Peripheral blood smear. 400×400: 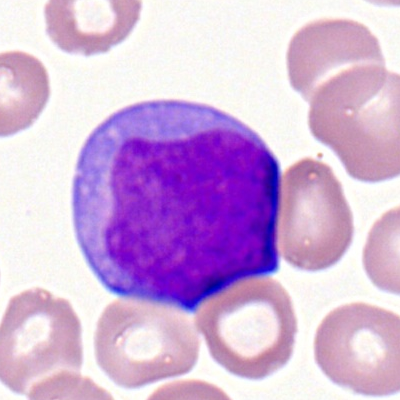

Q: What cell is this?
A: This is a myeloid blast.